Bone marrow aspirate smear:
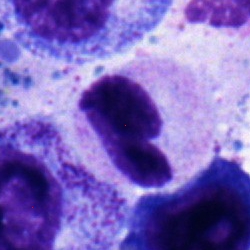 Cell = neutrophil (band).